Bone marrow smear:
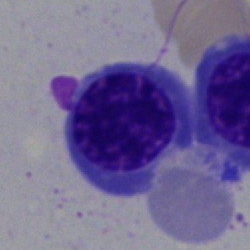

A normoblast.